Cropped around one cell. Bone marrow smear: 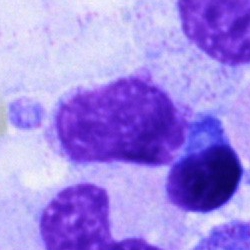
Artefact.